Bone marrow aspirate smear: 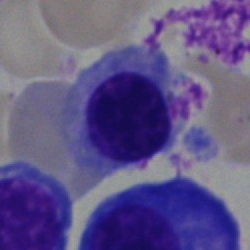Q: What cell is this?
A: It is an erythroblast.